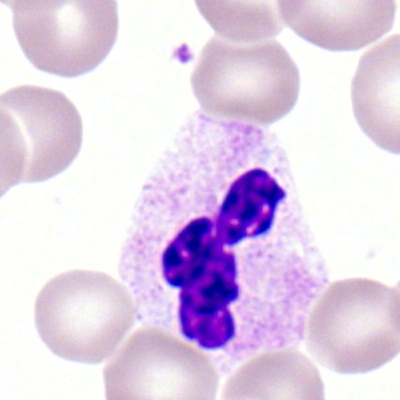
Cell at the center identified as a segmented neutrophil.